Bone marrow aspirate smear: 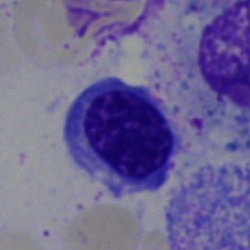Cell type: nucleated red cell.